Bone marrow aspirate smear — 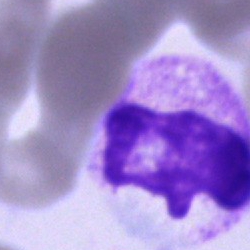 Morphology consistent with an unidentifiable cell.